Cell of interest centered in the field · bone marrow aspirate smear:
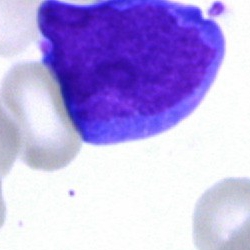
Morphology — monocyte.